Bone marrow aspirate smear:
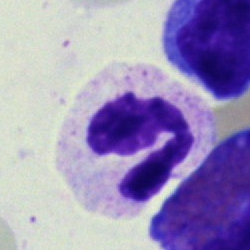

Q: What type of cell is this?
A: It is a segmented neutrophil.